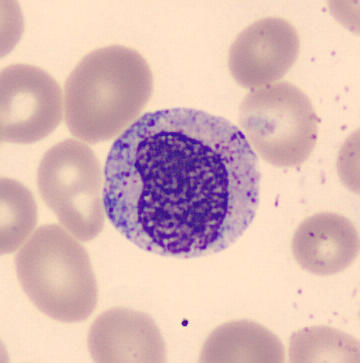 Specimen: peripheral blood smear.
Morphological class: metamyelocyte.
Lineage: myeloid.